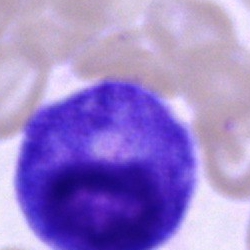Classification: progranulocyte.